Bone marrow smear · field centered on one cell · Pappenheim-stained:
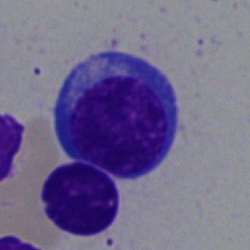 Impression → nucleated red blood cell.